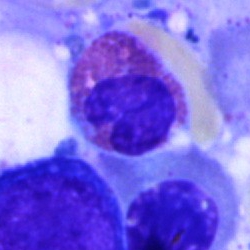

Q: Identify the cell.
A: Eosinophil.